40× objective, oil immersion · bone marrow aspirate smear.
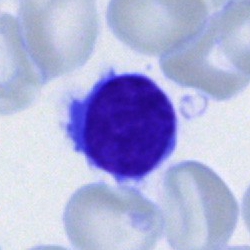

Classification = lymphocyte.